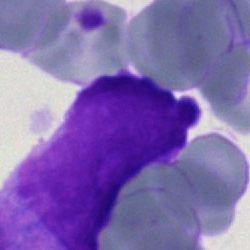Blast.